Peripheral blood film
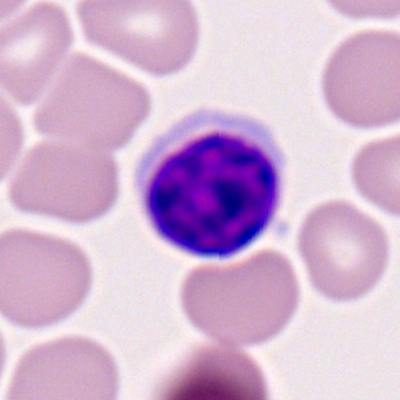A typical lymphocyte.